Bone marrow aspirate smear
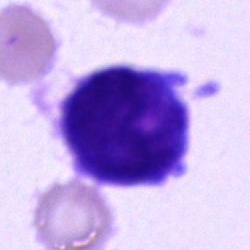 Cell — unidentifiable cell.